Bone marrow aspirate smear — 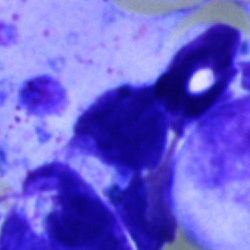Artefact.